Bone marrow smear.
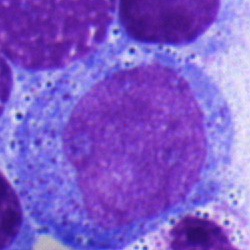The cell shown is a promyelocyte.